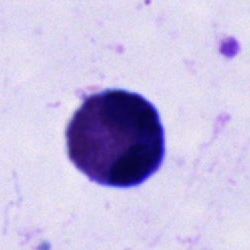

Q: Which cell type is shown here?
A: This is an eosinophil.